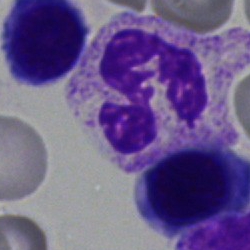
Impression — segmented neutrophil.